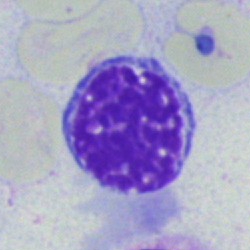

This is an erythroblast.